Bone marrow aspirate smear: 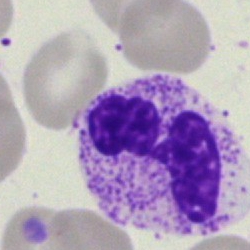
Impression → polymorphonuclear neutrophil.